Bone marrow smear.
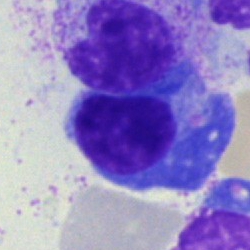 Morphological class = plasmacyte.